Brightfield, 40× oil-immersion objective; bone marrow aspirate smear; 250×250 px
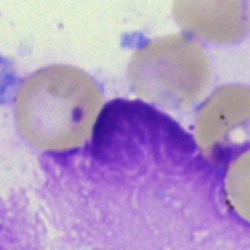 Morphology consistent with an artefact.